Peripheral blood film; 100× oil immersion, 14.14 px/µm — 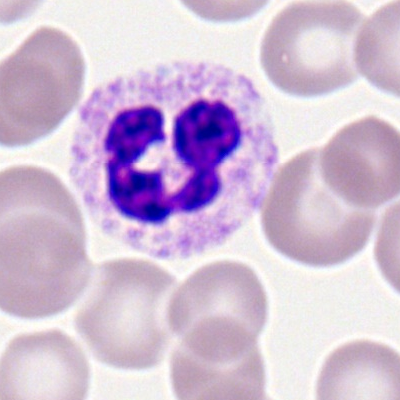 Cell type: neutrophil (segmented).